Bone marrow aspirate smear — 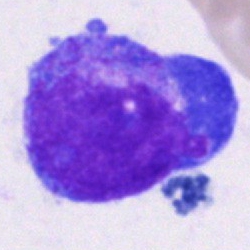 Q: What is shown here?
A: This is a promyelocyte.